Bone marrow smear.
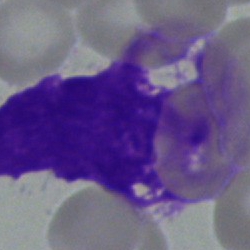
Cell — artefact.